Field centered on one cell. Bone marrow aspirate smear:
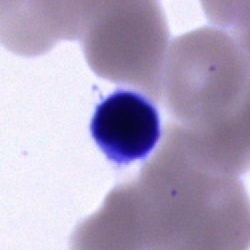Morphology — unidentifiable cell.